Bone marrow aspirate smear:
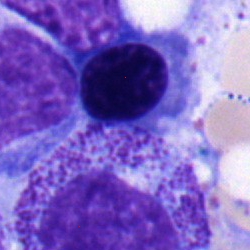Showing a nucleated red cell.